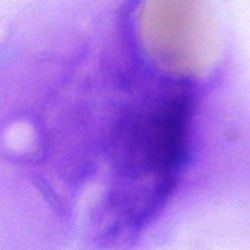An artefact.